Peripheral blood smear. Image size 400×400. Cell of interest centered in the field.
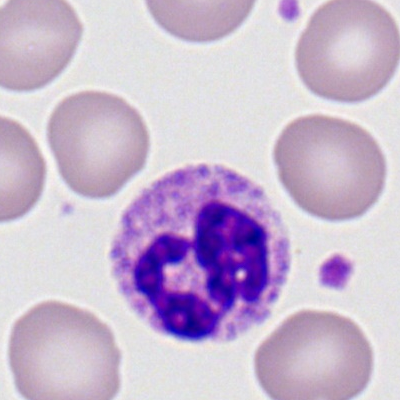 Cell = polymorphonuclear neutrophil.